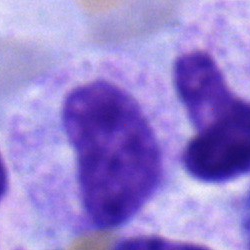Single-cell crop from a bone marrow smear: metamyelocyte.